Bone marrow aspirate smear
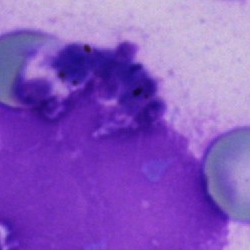 Specimen: bone marrow aspirate smear.
Morphological class: artifact.